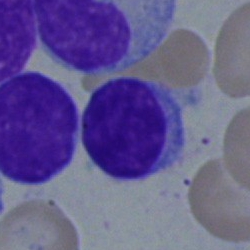A lymphocyte.